250×250; bone marrow smear; brightfield microscopy, 40× oil immersion
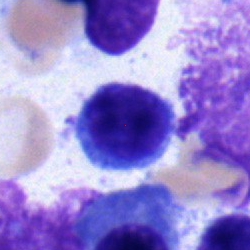Specimen: bone marrow aspirate smear.
Classification: lymphocyte.